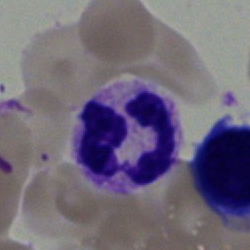

Showing a polymorphonuclear neutrophil.